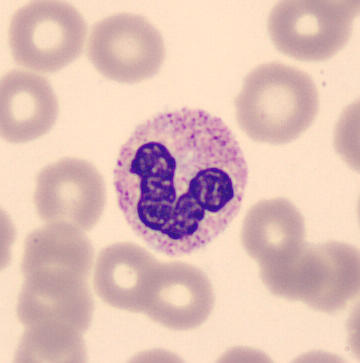

Morphology consistent with a band-form neutrophil.

Image: Peripheral blood smear.